Bone marrow smear:
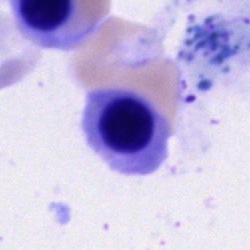 {"cell_type": "nucleated red cell", "lineage": "erythroid"}